250 by 250 pixels. Bone marrow smear.
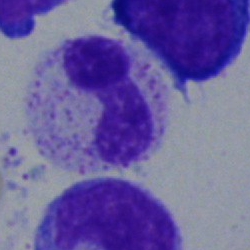

Impression — band neutrophil.